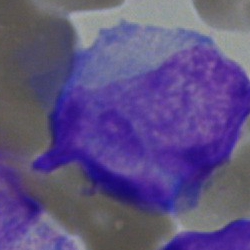Impression — blast.